Bone marrow smear · single-cell crop: 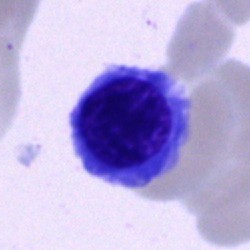
{"cell_type": "erythroblast"}